Bone marrow smear — 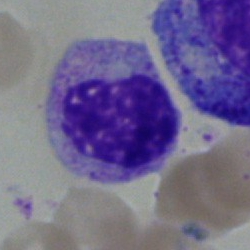 This is a myelocyte.